Brightfield, 40× oil-immersion objective. Bone marrow aspirate smear
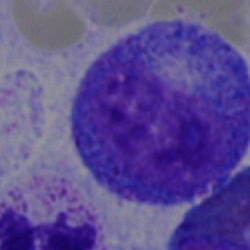
Q: Identify the cell.
A: It is a progranulocyte.